Image size 250×250. Bone marrow aspirate smear — 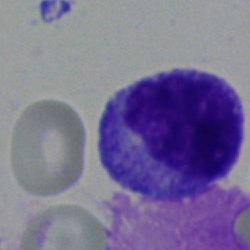
Morphology consistent with a lymphocyte.